Bone marrow smear.
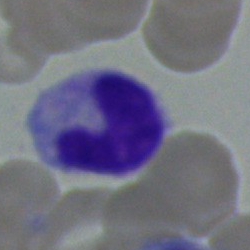 Q: What cell is this?
A: This is a band neutrophil.